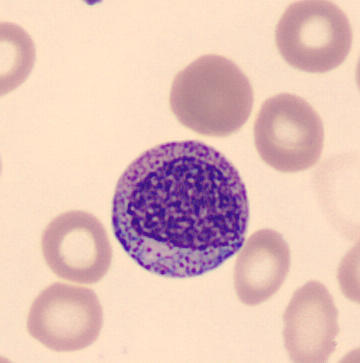 Image: Image size 360×363 · CellaVision DM96 digital cell image · peripheral blood smear.
Morphological class — promyelocyte.